Bone marrow aspirate smear:
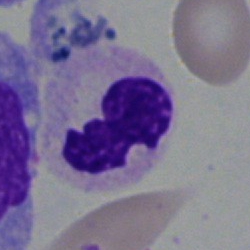 Specimen: bone marrow aspirate smear.
Morphological class: neutrophil (segmented).
Lineage: myeloid.